Bone marrow aspirate smear:
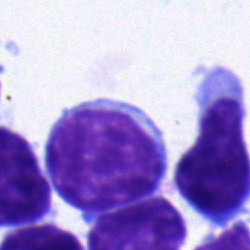 The cell shown is a lymphocyte.